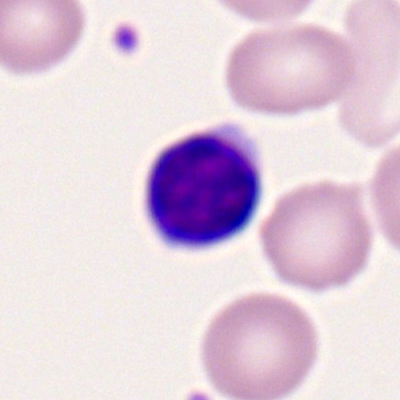 Cell type — lymphocyte.